Bone marrow smear — 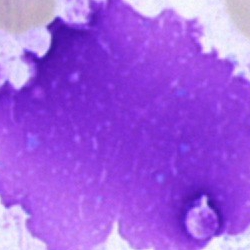Specimen: bone marrow aspirate smear.
Cell type: artefact.